Bone marrow smear: 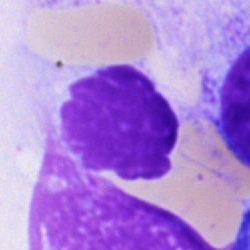 Classification = artefact.